Bone marrow smear
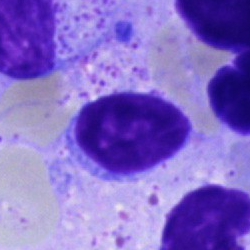Q: What cell is this?
A: A lymphocyte.